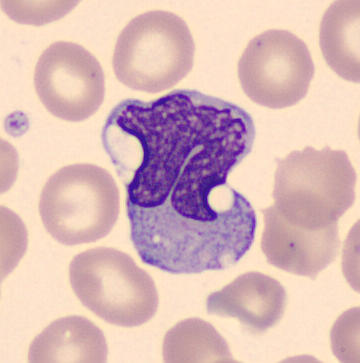

Q: What is shown here?
A: Monocyte.